Bone marrow aspirate smear. May-Grünwald-Giemsa/Pappenheim stain:
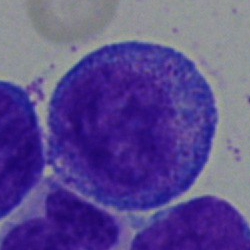Q: Which cell type is shown here?
A: This is a promyelocyte.